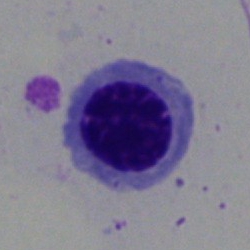

Bone marrow aspirate smear, cell at the center — normoblast.